Peripheral blood smear.
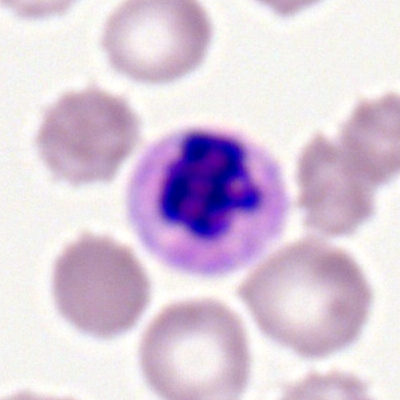A neutrophil (segmented).